Bone marrow aspirate smear
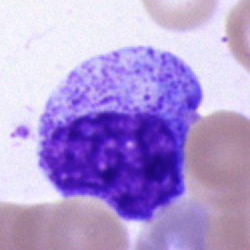 Q: What is shown here?
A: It is a promyelocyte.